Peripheral blood smear
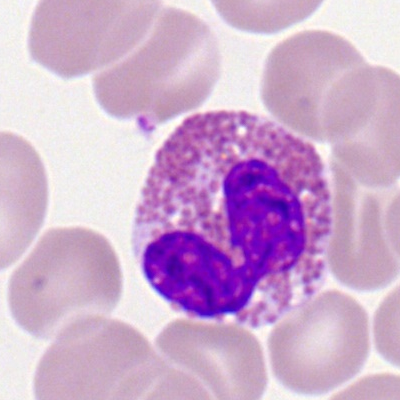
Classification — eosinophilic granulocyte.